Bone marrow smear.
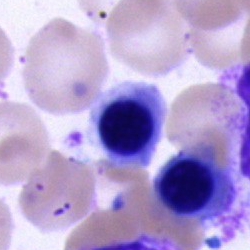

This is a nucleated red blood cell.